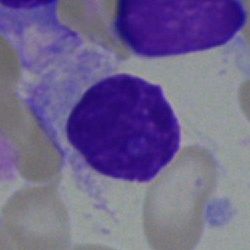

Q: What cell is this?
A: This is a plasma cell.